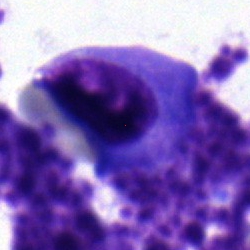
Q: Identify the cell.
A: This is a plasma cell.